Bone marrow aspirate smear
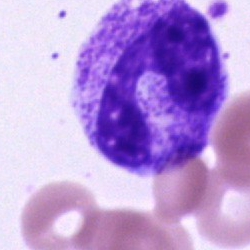 Showing a stab cell.